Peripheral blood film
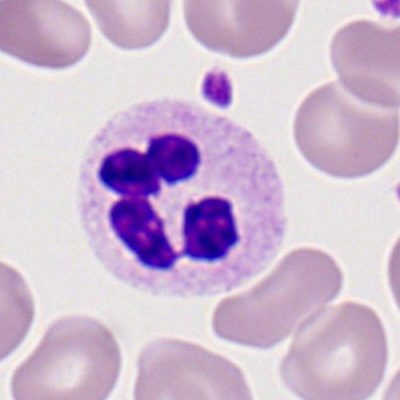

Morphological class = neutrophil (segmented).